40× objective, oil immersion; bone marrow aspirate smear — 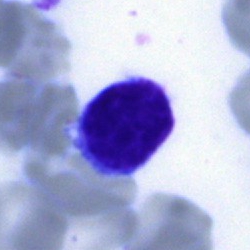

Showing a lymphocyte.